May-Grünwald-Giemsa/Pappenheim stain; bone marrow smear.
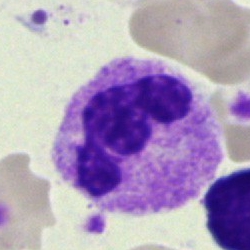 Morphology consistent with a segmented neutrophil.